Bone marrow aspirate smear.
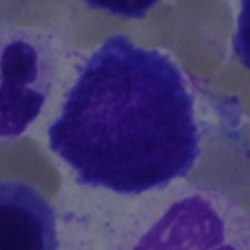
Q: What is shown here?
A: It is a pronormoblast.